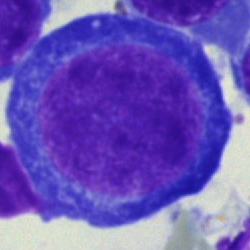 Cell: erythroblast.